Peripheral blood smear. 100× objective, oil immersion — 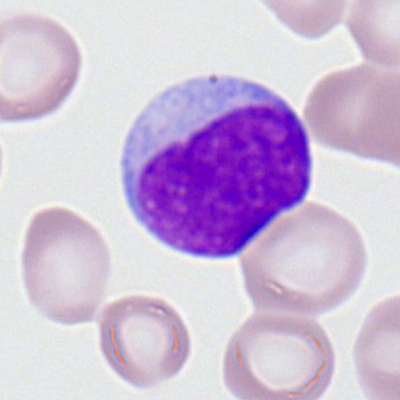This is a myeloid blast.